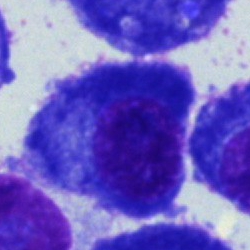

Impression → plasma cell.